Bone marrow smear: 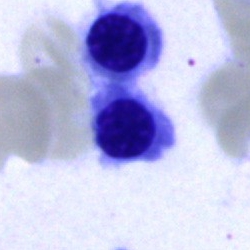
{"cell_type": "normoblast"}